Bone marrow aspirate smear:
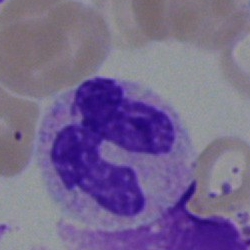

Showing a segmented neutrophil.